Single-cell crop · bone marrow smear
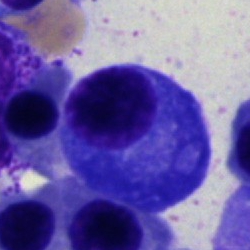The cell shown is a plasmacyte.